Bone marrow aspirate smear · image size 250×250.
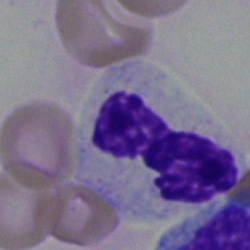
Cell at the center identified as a neutrophil (segmented).